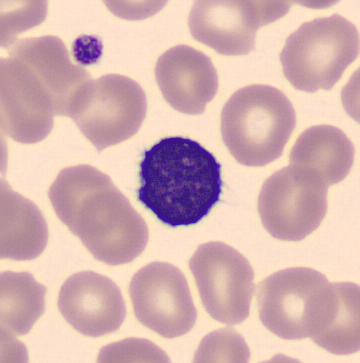 Specimen: peripheral blood smear.
Cell type: lymphocyte.
Lineage: lymphoid.